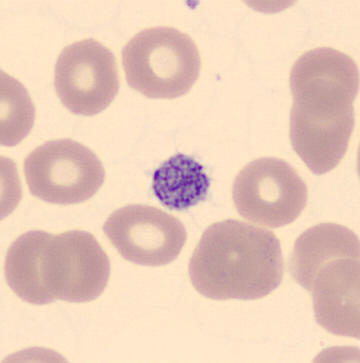
Peripheral blood smear.
Morphological class — platelet.